Bone marrow aspirate smear — 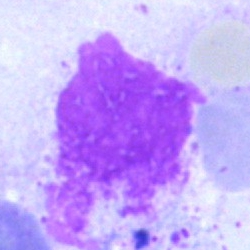
Morphological class: artefact.